250 by 250 pixels. Pappenheim-stained. Bone marrow smear.
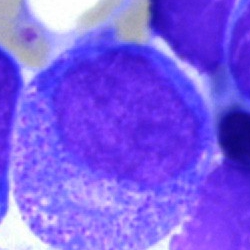 Showing a progranulocyte.